Bone marrow smear — 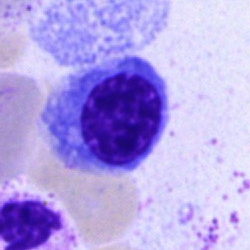
Erythroblast.